Bone marrow aspirate smear
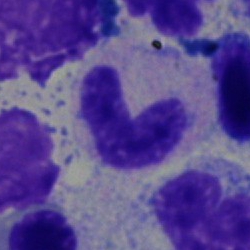 The cell shown is a neutrophil (band).